40× oil immersion · May-Grünwald-Giemsa/Pappenheim stain · bone marrow smear:
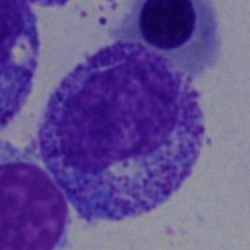
Specimen: bone marrow smear.
Cell type: promyelocyte.